Bone marrow aspirate smear: 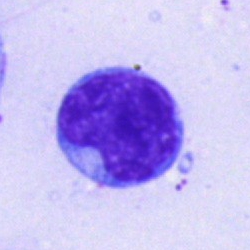
{"cell_type": "lymphocyte", "lineage": "lymphoid"}